Bone marrow smear. 250×250 px. 40× objective, oil immersion — 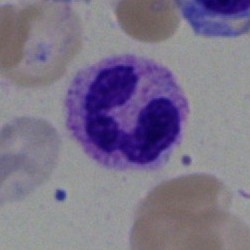
Specimen: bone marrow smear.
Morphological class: polymorphonuclear neutrophil.